Peripheral blood smear; 400×400 px; 100× objective, oil immersion.
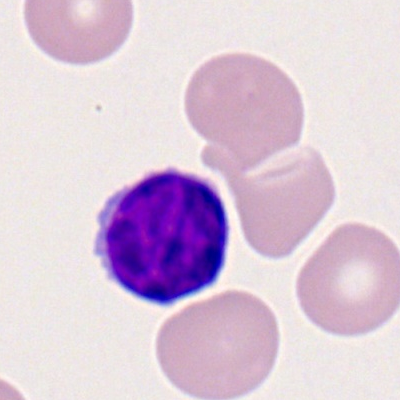This is a lymphocyte.